Bone marrow smear — 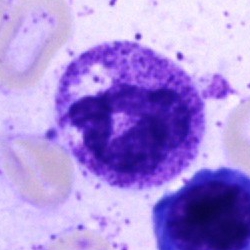
{"cell_type": "segmented neutrophil"}